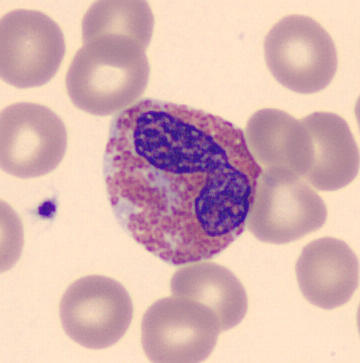Q: What type of cell is this?
A: An eosinophil.